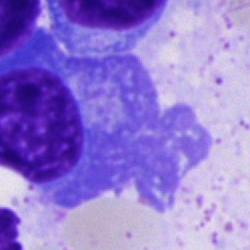
Specimen: bone marrow smear.
Morphological class: plasmacyte.